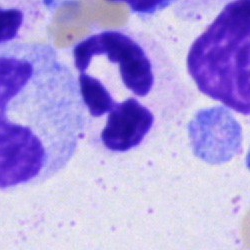
The cell shown is a polymorphonuclear neutrophil.